Bone marrow aspirate smear:
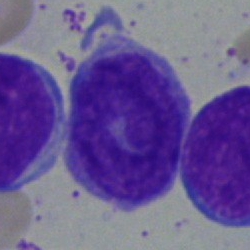Cell type = monocyte.